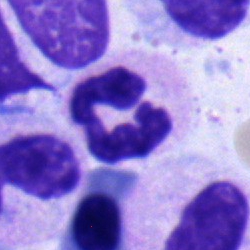The cell shown is a polymorphonuclear neutrophil.